Bone marrow smear. MGG-stained.
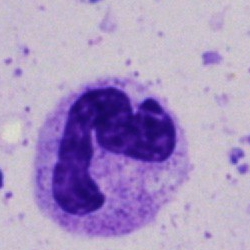
A neutrophil (segmented).